Peripheral blood smear:
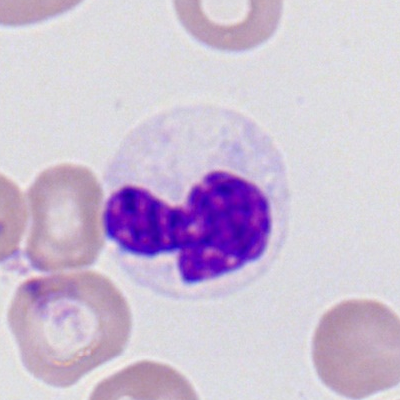
Q: What is shown here?
A: This is a neutrophil (segmented).